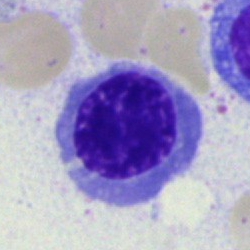 This is an erythroblast.